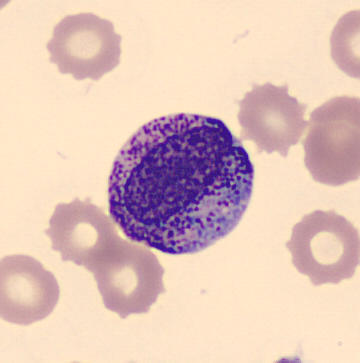
Q: Which cell type is shown here?
A: This is a myelocyte.